Bone marrow smear — 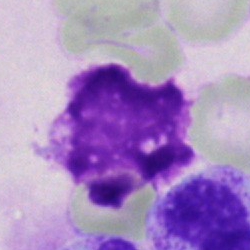Q: What is shown here?
A: An artifact.